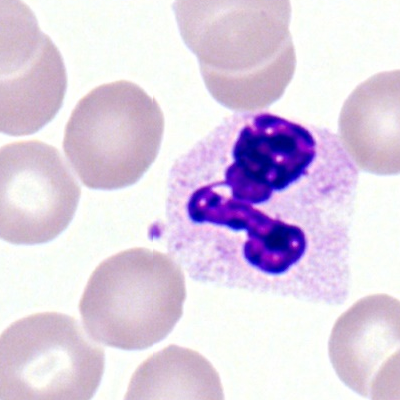Q: What is the morphological classification of this cell?
A: A polymorphonuclear neutrophil.